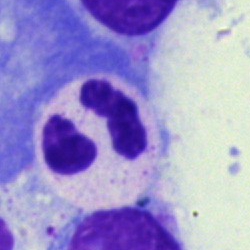Single-cell crop from a bone marrow smear: segmented neutrophil.